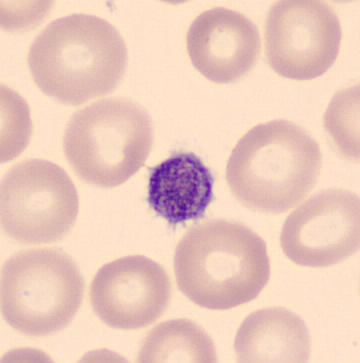
Cell type — platelet (thrombocyte).